Bone marrow smear:
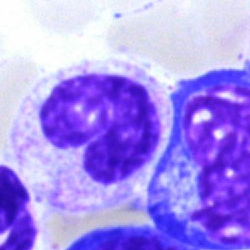

Morphological class = band-form neutrophil.